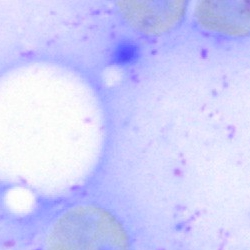 Impression → artefact.